Bone marrow smear · 40× oil immersion
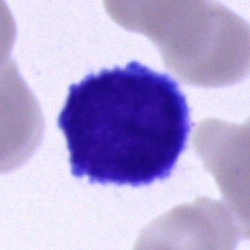

Specimen: bone marrow smear.
Cell type: lymphocyte.